Bone marrow smear
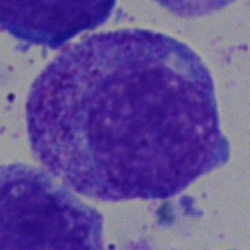
Specimen: bone marrow smear.
Cell: promyelocyte.
Lineage: myeloid.